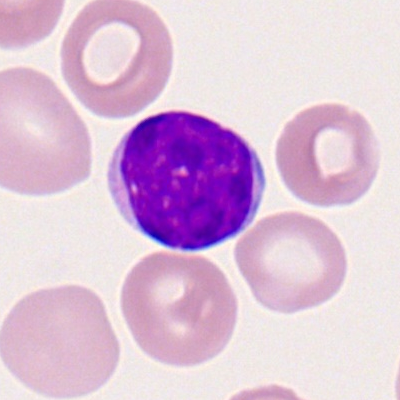

Specimen: peripheral blood smear.
Classification: typical lymphocyte.
Lineage: lymphoid.